Cropped around one cell. MGG-stained. Bone marrow aspirate smear:
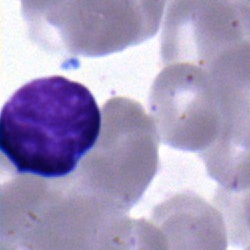 Cell = lymphocyte.